Bone marrow aspirate smear. Image size 250×250. Cell of interest centered in the field — 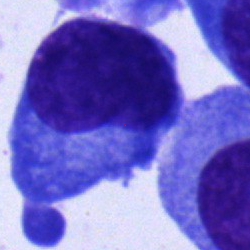Specimen: bone marrow aspirate smear.
Cell type: plasmacyte.